Bone marrow smear. Brightfield microscopy, 40× oil immersion — 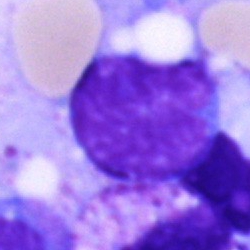Cell = blast.